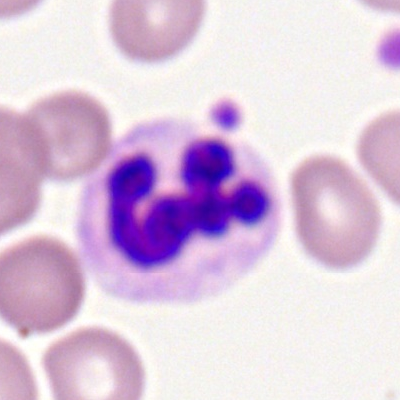
Single-cell crop from a peripheral blood smear: neutrophil (segmented).